Peripheral blood film.
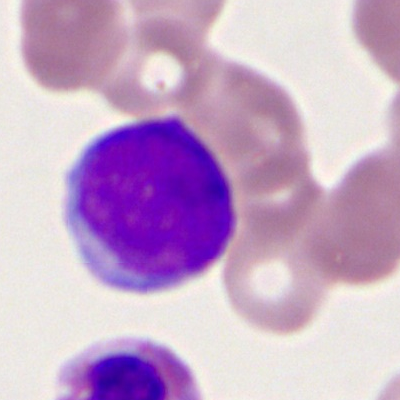Impression — myeloid blast.